Bone marrow smear:
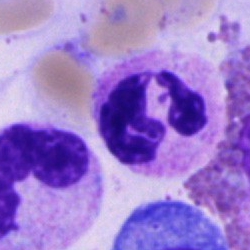{"cell_type": "neutrophil (segmented)", "lineage": "myeloid"}